Bone marrow smear
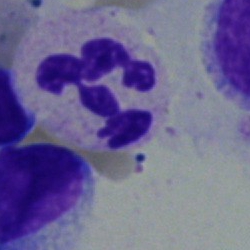

Classification — neutrophil (segmented).